Bone marrow smear: 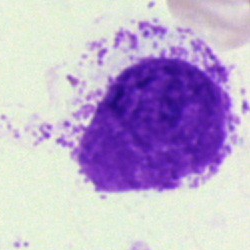 {"cell_type": "artefact"}